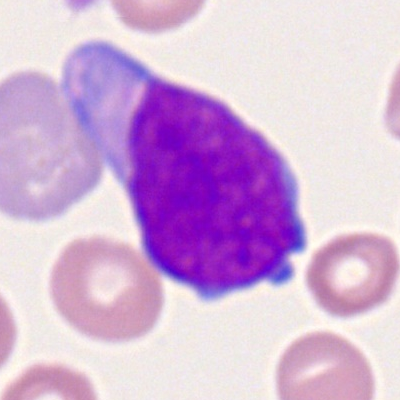A myeloid blast on a peripheral blood smear.